Bone marrow aspirate smear.
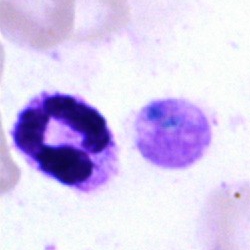
Q: What is the morphological classification of this cell?
A: Polymorphonuclear neutrophil.